Brightfield microscopy, 40× oil immersion; MGG-stained; bone marrow smear
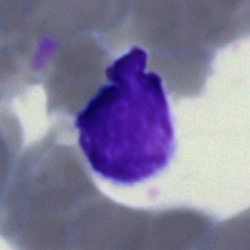
Morphology consistent with a lymphocyte.